40× objective, oil immersion; single-cell crop; bone marrow smear:
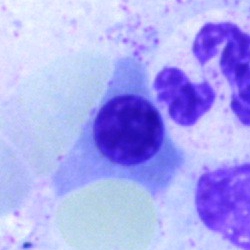 Cell: normoblast.